Single-cell crop · bone marrow smear · 250 by 250 pixels:
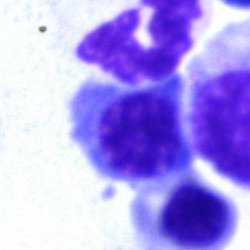 The morphological class is normoblast.